Bone marrow smear:
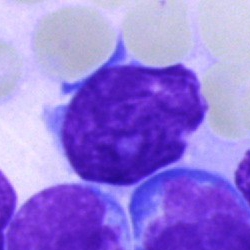
Morphological class — blast cell.